Bone marrow aspirate smear — 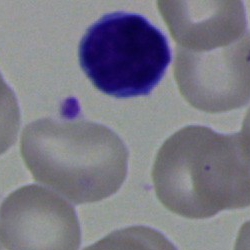

A lymphocyte.